Bone marrow aspirate smear: 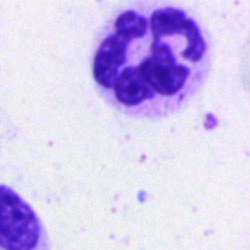

Q: What type of cell is this?
A: This is a polymorphonuclear neutrophil.